Pappenheim-stained; bone marrow smear; cell of interest centered in the field — 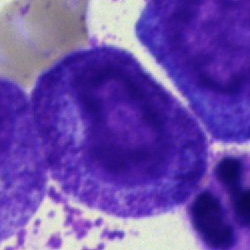

Showing a myelocyte.